Cell of interest centered in the field. Bone marrow aspirate smear.
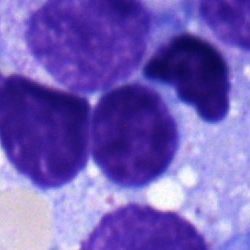Specimen: bone marrow aspirate smear.
Classification: lymphocyte.
Lineage: lymphoid.